Peripheral blood smear
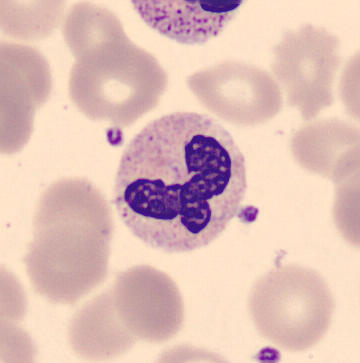
The cell is neutrophil (band).